Bone marrow smear. Image size 250×250. MGG-stained.
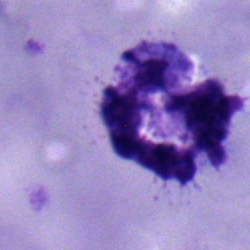

Cell = neutrophil (segmented).